Bone marrow aspirate smear — 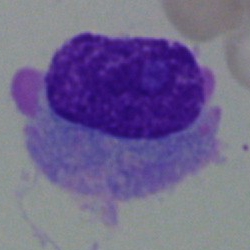Classification: plasmacyte.